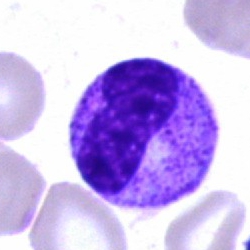

Morphology → neutrophil (band).